Bone marrow aspirate smear
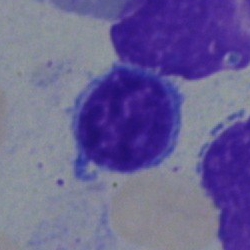

Lymphocyte.